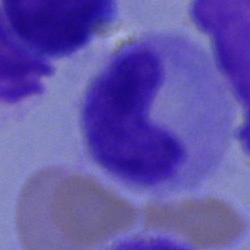 Cell — stab cell.